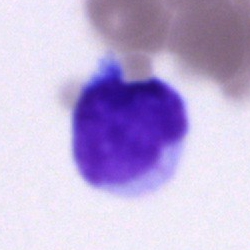
Morphological class = blast.